Bone marrow aspirate smear.
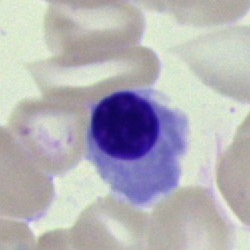Classification = nucleated red blood cell.